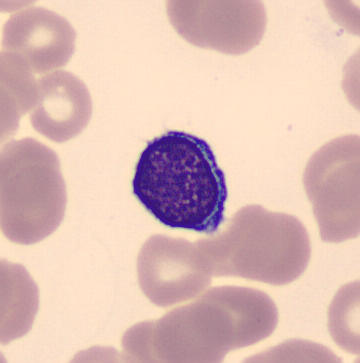Specimen: peripheral blood smear.
Cell: lymphocyte.